Bone marrow smear · 250×250 px
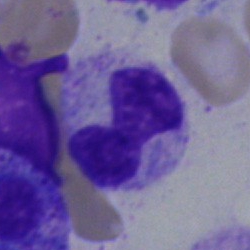
Morphology consistent with a stab cell.